Bone marrow smear:
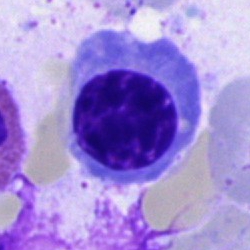

Cell — erythroblast.